Bone marrow aspirate smear — 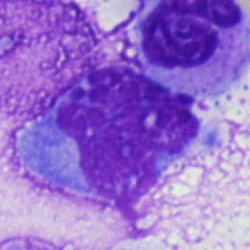

Specimen: bone marrow smear.
Cell: artefact.